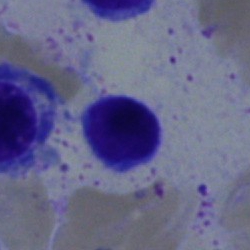

Q: What cell is this?
A: It is a lymphocyte.